Bone marrow smear; MGG-stained:
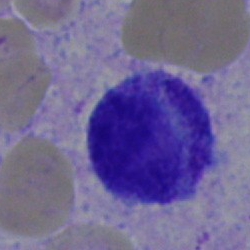Myelocyte.